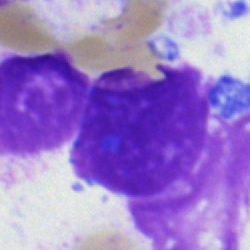 This is a myelocyte.